Bone marrow smear. Single-cell crop. May-Grünwald-Giemsa/Pappenheim stain.
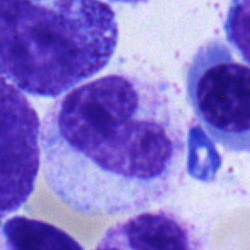 Morphology consistent with a band neutrophil.